May-Grünwald-Giemsa stain · bone marrow aspirate smear
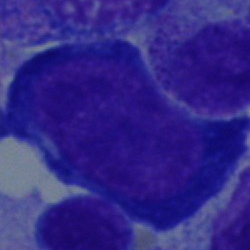

Proerythroblast.